400 by 400 pixels; peripheral blood film:
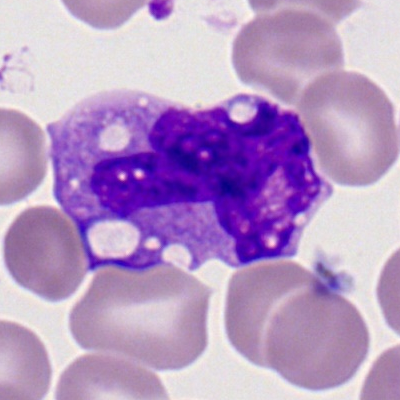 This is a monocyte.